Bone marrow smear — 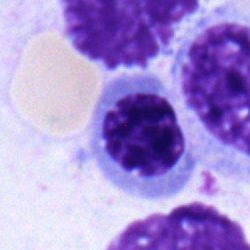

Morphology → erythroblast.